Bone marrow smear
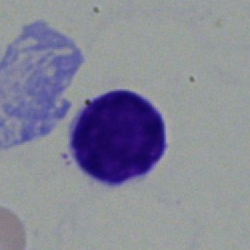The cell shown is a lymphocyte.